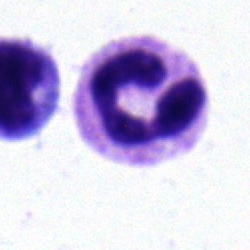
Impression — segmented neutrophil.